Bone marrow smear — 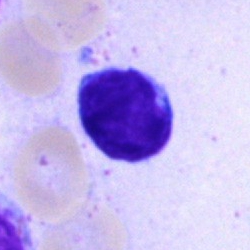 The cell shown is a lymphocyte.